Single-cell crop; 250 by 250 pixels; bone marrow smear.
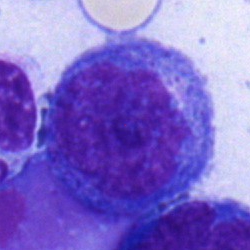

Morphology → progranulocyte.